Bone marrow aspirate smear:
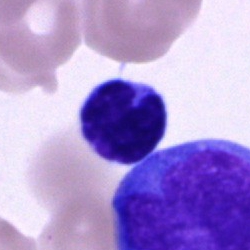Morphology — lymphocyte.